May-Grünwald-Giemsa stain · bone marrow smear: 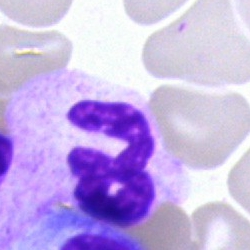Specimen: bone marrow smear.
Cell: polymorphonuclear neutrophil.